Bone marrow aspirate smear. Brightfield microscopy, 40× oil immersion: 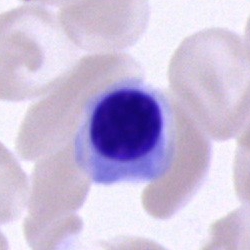 The classification is erythroblast.